Bone marrow smear:
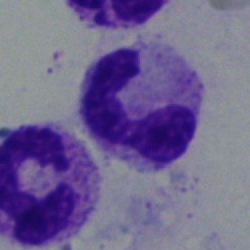Cell = neutrophil (band).